May-Grünwald-Giemsa stain; bone marrow aspirate smear.
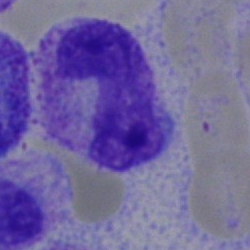 The cell shown is a band-form neutrophil.